Bone marrow aspirate smear: 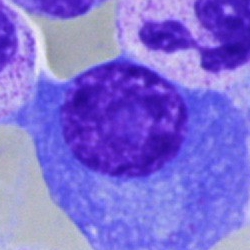
Specimen: bone marrow aspirate smear.
Classification: plasmacyte.
Lineage: lymphoid.